400 by 400 pixels · peripheral blood film · Romanowsky-stained
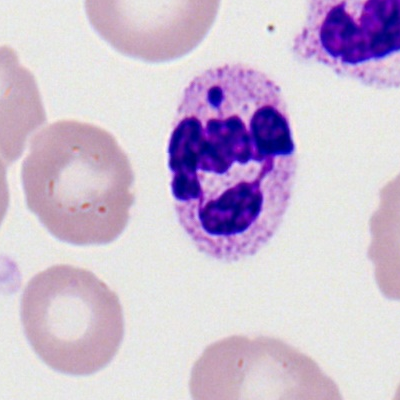{"cell_type": "neutrophil (segmented)", "lineage": "myeloid"}